Bone marrow smear:
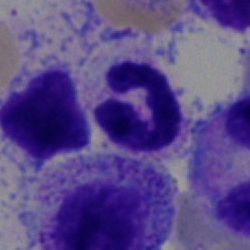Cell type = segmented neutrophil.